Bone marrow aspirate smear; MGG-stained: 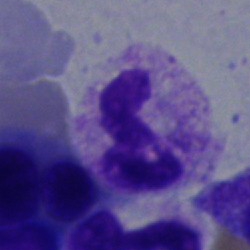Morphological class: polymorphonuclear neutrophil.